Bone marrow aspirate smear:
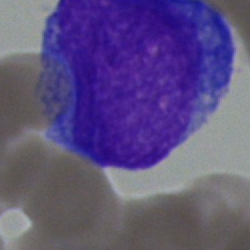A blast cell.